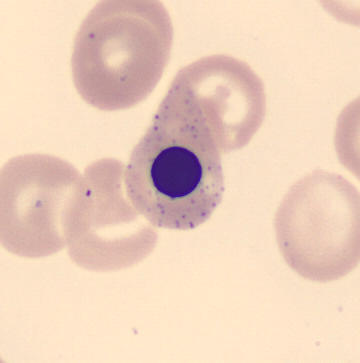 Image: Peripheral blood film · image size 360×363.
Morphology → erythroblast.